Bone marrow smear.
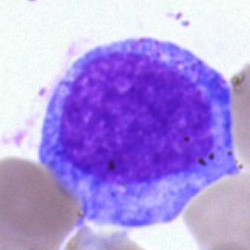
A progranulocyte.